Pappenheim-stained. 250×250 px. Bone marrow aspirate smear: 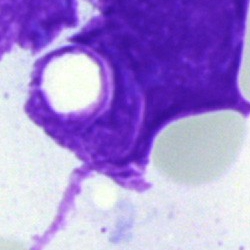 The morphological class is artefact.